Bone marrow aspirate smear; MGG-stained; brightfield, 40× oil-immersion objective — 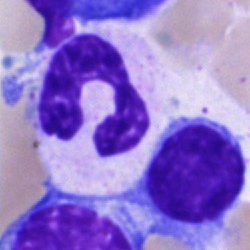Q: What is the morphological classification of this cell?
A: This is a segmented neutrophil.